Bone marrow smear. Brightfield, 40× oil-immersion objective.
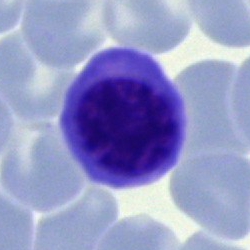

Morphology — normoblast.